Bone marrow aspirate smear — 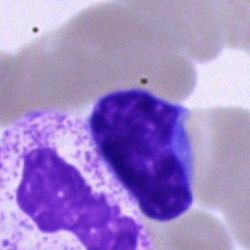

The cell shown is a lymphocyte.